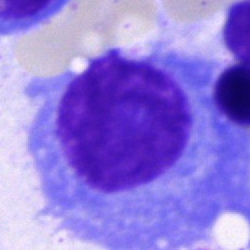
The cell type is plasma cell.